40× objective, oil immersion · bone marrow aspirate smear · image size 250×250: 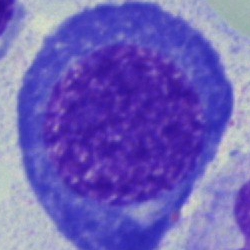The morphological class is erythroblast.